Bone marrow aspirate smear:
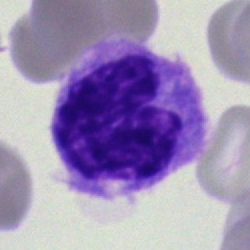 Monocyte.